Bone marrow smear:
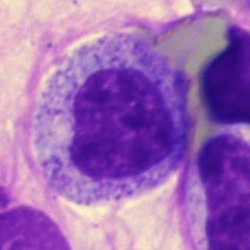 Morphological class = promyelocyte.